Bone marrow aspirate smear: 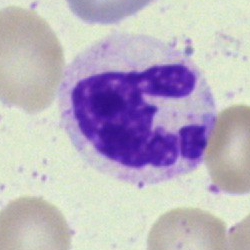

Impression — segmented neutrophil.